Bone marrow smear.
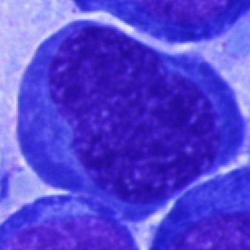

Cell at the center identified as a normoblast.